250×250. Bone marrow smear — 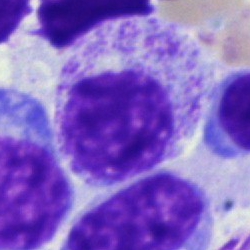Specimen: bone marrow aspirate smear.
Cell type: myelocyte.
Lineage: myeloid.